May-Grünwald-Giemsa stain. Bone marrow aspirate smear
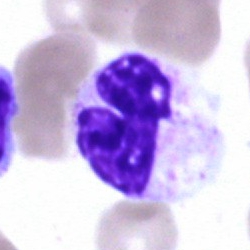

Polymorphonuclear neutrophil.